Bone marrow aspirate smear:
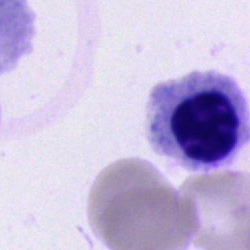Nucleated red blood cell.